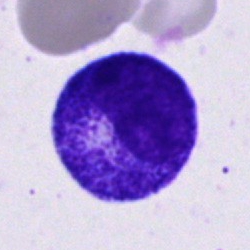
Cell at the center identified as a promyelocyte.